Peripheral blood film.
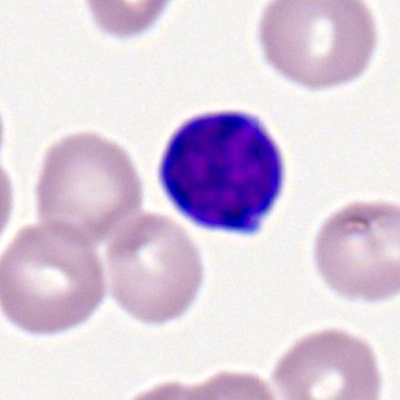 Q: What is the morphological classification of this cell?
A: This is a typical lymphocyte.